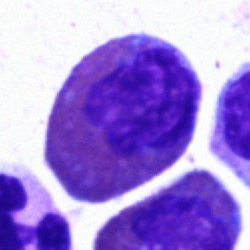
Specimen: bone marrow aspirate smear.
Cell type: eosinophilic granulocyte.